Bone marrow smear. 250×250 px:
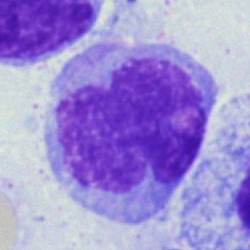 Classification = monocyte.